Bone marrow aspirate smear: 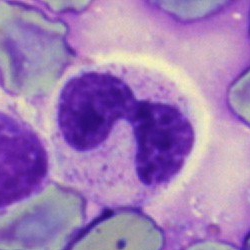 Q: What is shown here?
A: Segmented neutrophil.